Bone marrow smear:
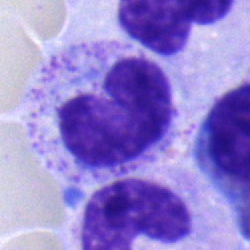

Morphology consistent with a stab cell.